Bone marrow smear:
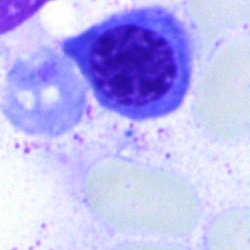Cell: nucleated red cell.